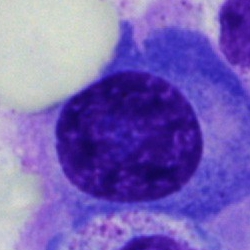 Impression — plasma cell.